Single-cell crop. Bone marrow aspirate smear. 250×250 px:
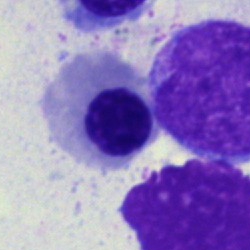 Morphology consistent with a nucleated red cell.